Bone marrow smear — 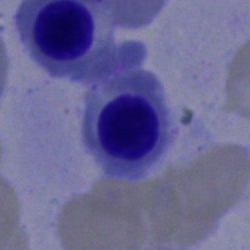 Morphology → normoblast.